Cropped around one cell; bone marrow smear:
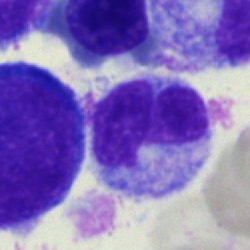 Cell type: monocyte.